Peripheral blood film · 400×400 px
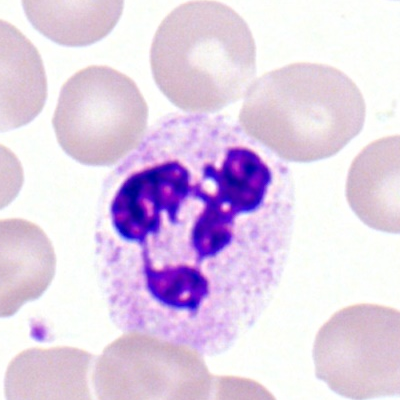

The cell shown is a neutrophil (segmented).